250×250 px · bone marrow smear · field centered on one cell.
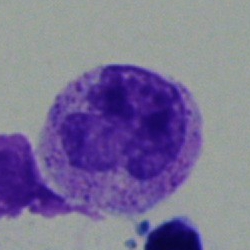

Specimen: bone marrow aspirate smear.
Classification: neutrophil (segmented).
Lineage: myeloid.